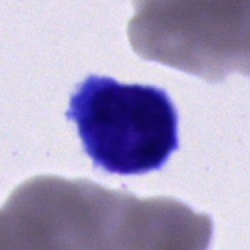 An unidentifiable cell.